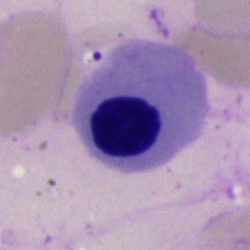Bone marrow aspirate smear, cell at the center — nucleated red cell.